MGG-stained · bone marrow smear · single-cell crop:
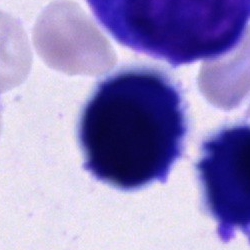Impression → unidentifiable cell.